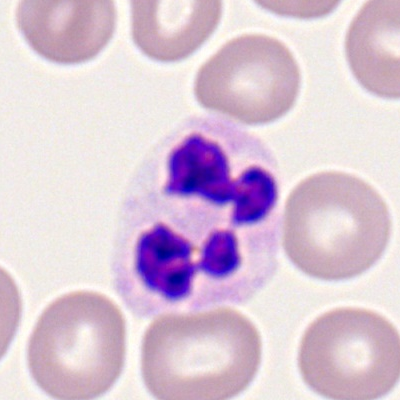
Morphology → segmented neutrophil.